Bone marrow smear.
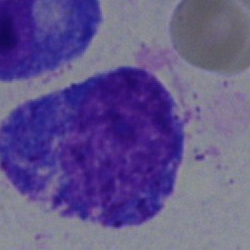
A progranulocyte.